40× oil immersion. Bone marrow aspirate smear. MGG-stained:
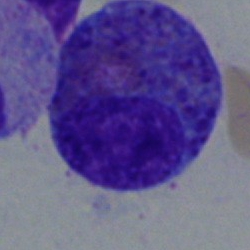
The cell is eosinophilic granulocyte.